250×250 px. Brightfield, 40× oil-immersion objective. Bone marrow smear — 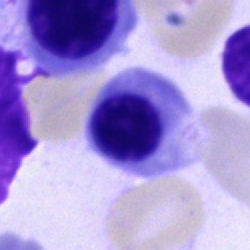
{"cell_type": "erythroblast"}